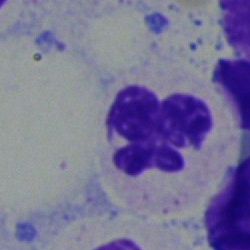 Classification: segmented neutrophil.